Brightfield microscopy, 40× oil immersion; bone marrow smear
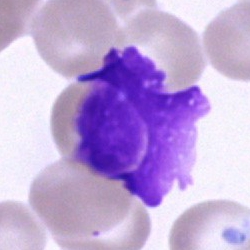
Cell — artefact.